Bone marrow smear
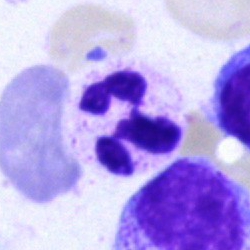Impression → neutrophil (segmented).